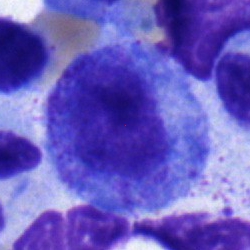 Specimen: bone marrow aspirate smear.
Morphological class: progranulocyte.